May-Grünwald-Giemsa stain; bone marrow aspirate smear — 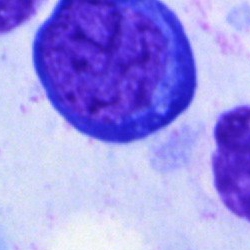
Morphology consistent with a nucleated red cell.